250×250; bone marrow smear: 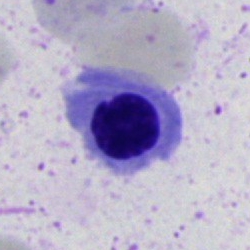

The cell shown is an erythroblast.